Bone marrow aspirate smear
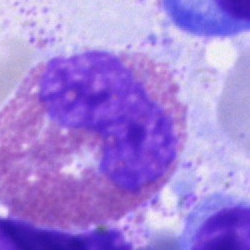
Classification: eosinophil.